Bone marrow aspirate smear · single-cell crop · May-Grünwald-Giemsa/Pappenheim stain: 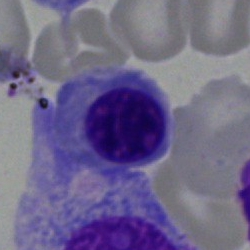Morphology → nucleated red blood cell.